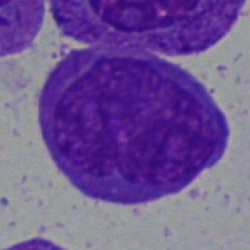
Classification = blast.